250×250 px · bone marrow aspirate smear
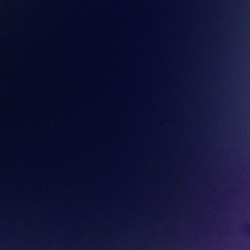

An artifact.